Bone marrow aspirate smear.
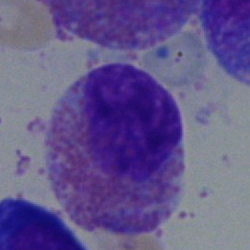 Cell: eosinophil.